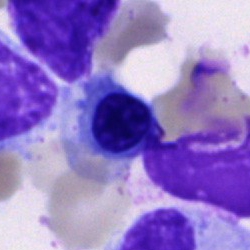
Bone marrow aspirate smear, cell at the center — normoblast.